Bone marrow aspirate smear:
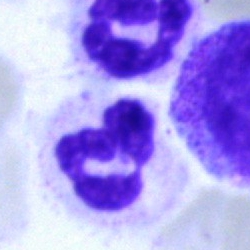This is a segmented neutrophil.